Peripheral blood smear
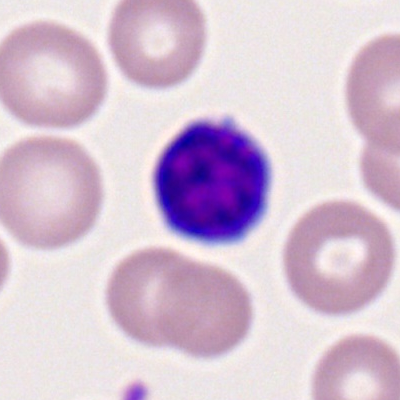

{"cell_type": "lymphocyte"}